Bone marrow aspirate smear. 40× objective, oil immersion
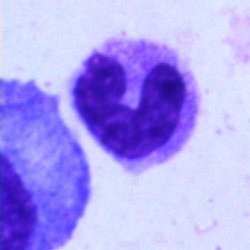

Q: Identify the cell.
A: A stab cell.